Bone marrow smear — 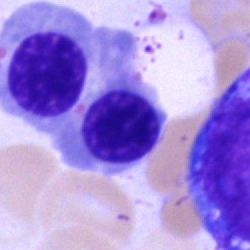Specimen: bone marrow aspirate smear.
Cell type: nucleated red blood cell.
Lineage: erythroid.